Bone marrow smear:
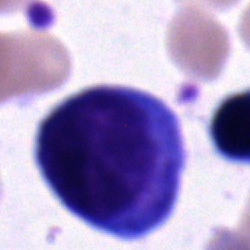

Impression → promyelocyte.